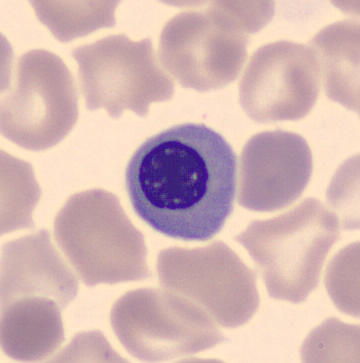 Cell type = erythroblast.